Bone marrow smear · brightfield, 40× oil-immersion objective: 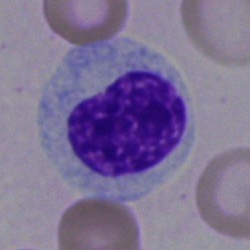
Morphology — myelocyte.